Bone marrow aspirate smear.
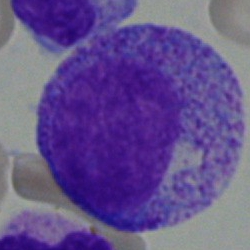 Progranulocyte.